Bone marrow smear:
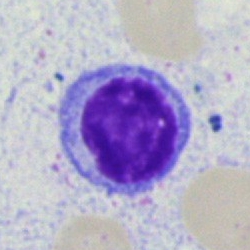 {"cell_type": "lymphocyte"}